Single-cell crop. Bone marrow smear.
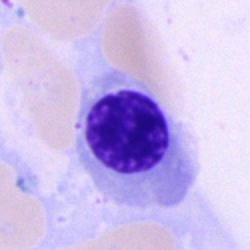The cell shown is a normoblast.